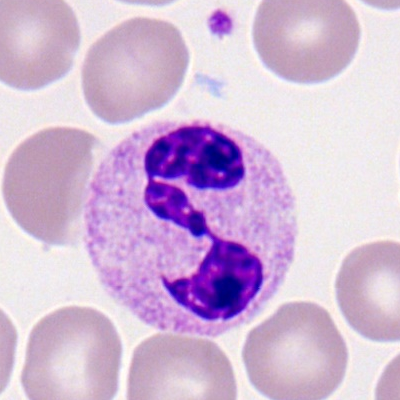Specimen: peripheral blood film.
Cell type: polymorphonuclear neutrophil.